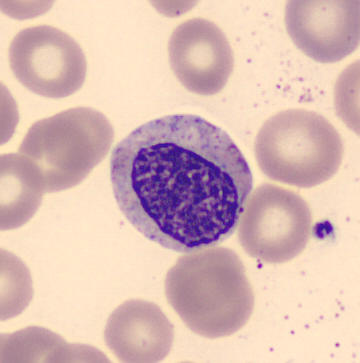Morphological class: myelocyte.